Bone marrow smear.
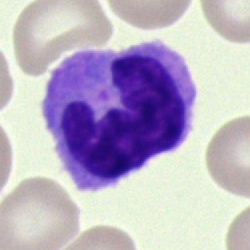
The cell type is monocyte.